Cell of interest centered in the field · bone marrow aspirate smear — 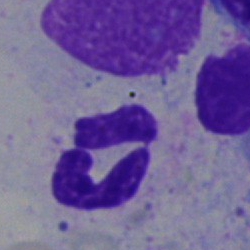
Cell type: segmented neutrophil.